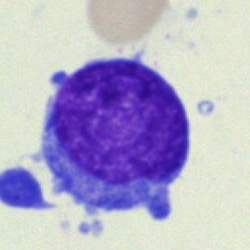 Morphology → blast.